Bone marrow smear; field centered on one cell:
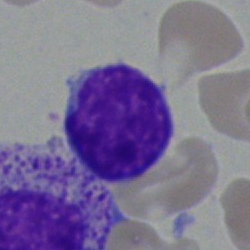

Specimen: bone marrow aspirate smear.
Cell type: lymphocyte.
Lineage: lymphoid.